250×250 · bone marrow aspirate smear.
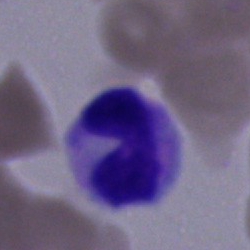 Cell — band-form neutrophil.